Bone marrow aspirate smear. Cell of interest centered in the field — 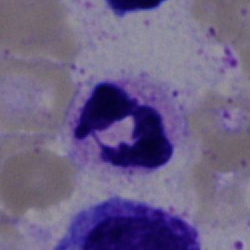

Cell at the center identified as a polymorphonuclear neutrophil.